Bone marrow smear.
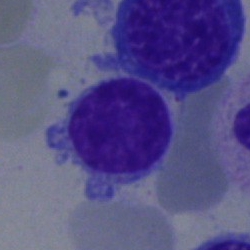

Showing a lymphocyte.